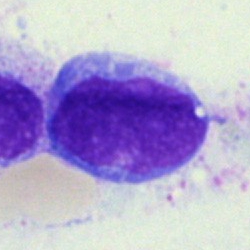Morphology consistent with a blast.